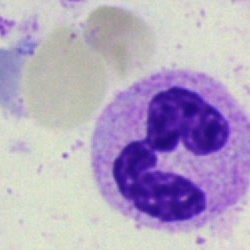 Single-cell crop from a bone marrow smear: neutrophil (segmented).